Bone marrow smear:
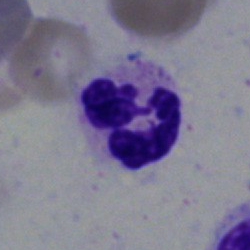
Morphology consistent with a polymorphonuclear neutrophil.